Bone marrow smear. Brightfield, 40× oil-immersion objective
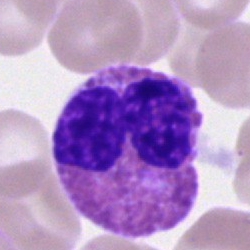
Q: What is shown here?
A: This is an eosinophil.